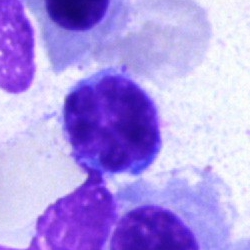

Morphological class = lymphocyte.